Bone marrow aspirate smear. 40× objective, oil immersion. Cell of interest centered in the field: 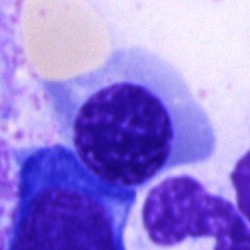Q: What is the morphological classification of this cell?
A: Nucleated red blood cell.